Bone marrow aspirate smear.
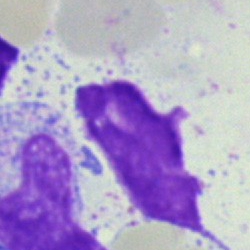
An artifact.